Bone marrow aspirate smear.
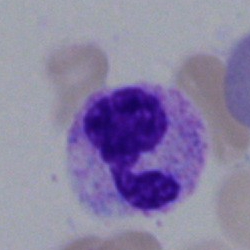

The cell type is segmented neutrophil.